Bone marrow aspirate smear: 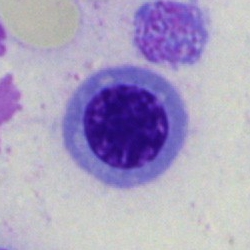
{"cell_type": "erythroblast", "lineage": "erythroid"}